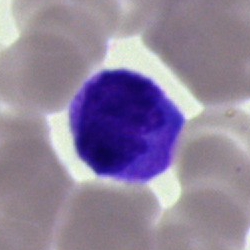 Morphological class = monocyte.